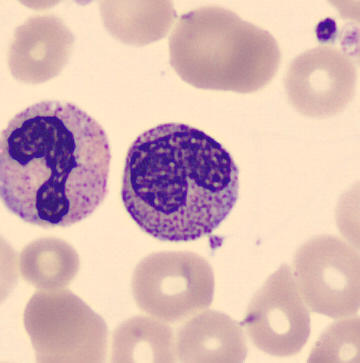
Morphological class = metamyelocyte.